Brightfield microscopy, 40× oil immersion. Bone marrow smear. May-Grünwald-Giemsa stain.
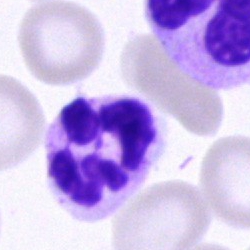

This is a segmented neutrophil.